Bone marrow smear. Single-cell crop. May-Grünwald-Giemsa stain: 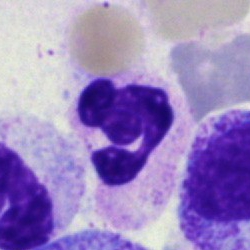Cell: neutrophil (segmented).